250 by 250 pixels. Bone marrow aspirate smear. MGG-stained: 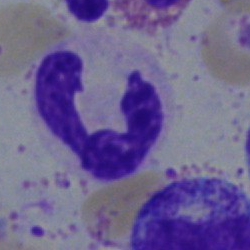
Classification — polymorphonuclear neutrophil.